250×250. Bone marrow smear — 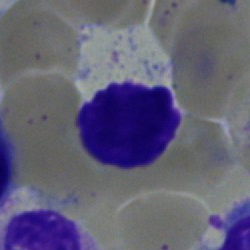

The cell is lymphocyte.